Bone marrow smear — 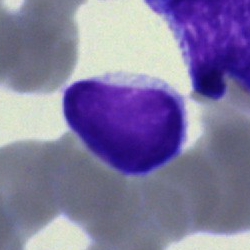
Cell type = lymphocyte.